Image size 400×400. Peripheral blood smear — 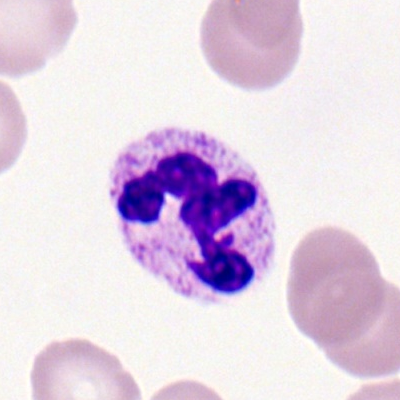
Cell type = polymorphonuclear neutrophil.